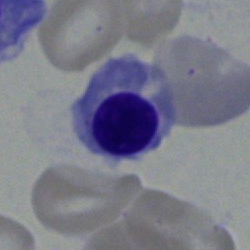
Q: What is the morphological classification of this cell?
A: It is a nucleated red blood cell.